Field centered on one cell; peripheral blood smear
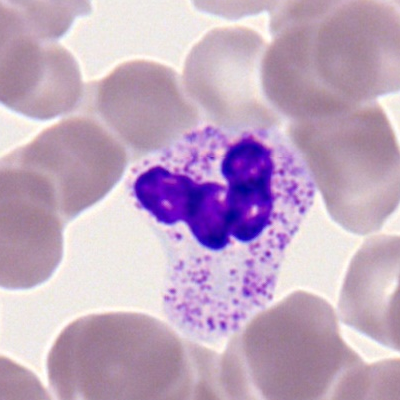

A neutrophil (segmented).